Bone marrow smear: 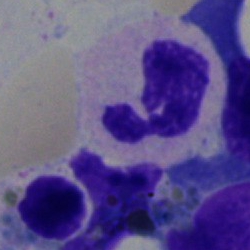 This is a polymorphonuclear neutrophil.